Bone marrow aspirate smear · brightfield microscopy, 40× oil immersion.
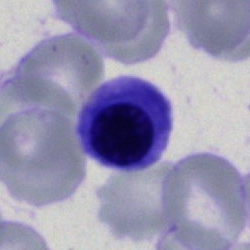Morphology consistent with an erythroblast.